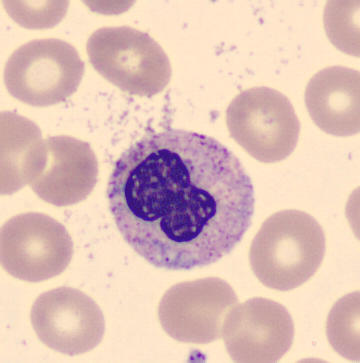 May-Grünwald-Giemsa-stained; peripheral blood smear.

Morphology consistent with a band neutrophil.